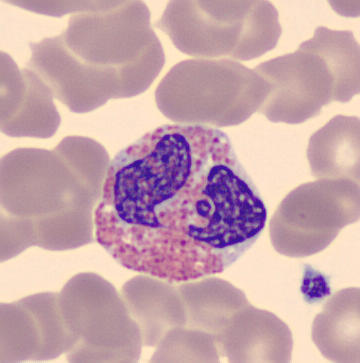Preparation: Peripheral blood smear.
Morphology → eosinophilic granulocyte.